Bone marrow smear; brightfield, 40× oil-immersion objective
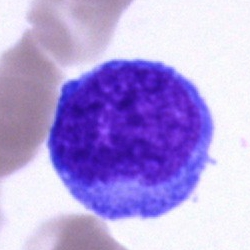 Showing a blast cell.